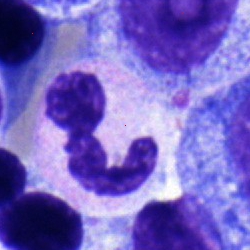Impression — polymorphonuclear neutrophil.